Bone marrow aspirate smear
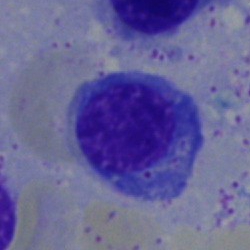 Morphology → nucleated red cell.